Bone marrow smear.
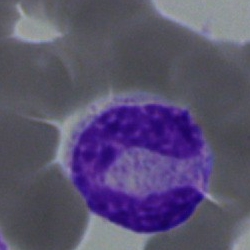 Specimen: bone marrow smear.
Morphological class: neutrophil (band).